Bone marrow smear; brightfield, 40× oil-immersion objective; field centered on one cell: 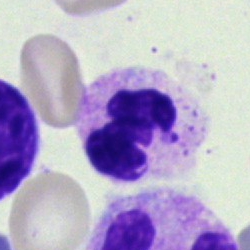

Specimen: bone marrow aspirate smear.
Classification: neutrophil (segmented).